Bone marrow smear — 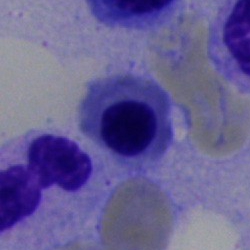 Normoblast.